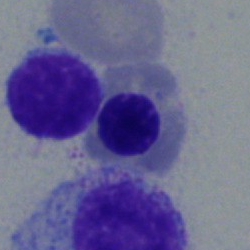 A normoblast on a bone marrow smear.